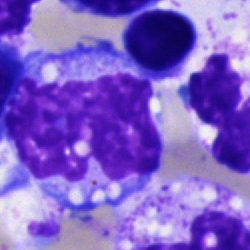 Single-cell crop from a bone marrow smear: monocyte.